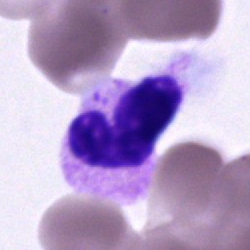
Q: What cell is this?
A: It is a neutrophil (segmented).